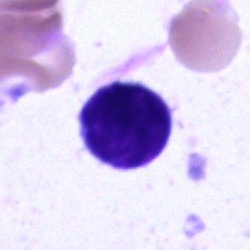 Morphology — lymphocyte.